Bone marrow smear
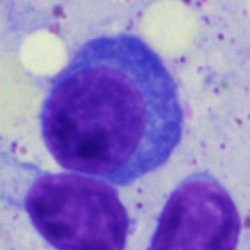Cell: plasma cell.